Bone marrow aspirate smear — 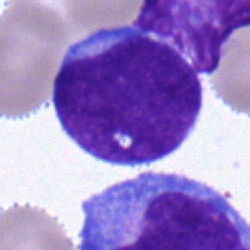

The classification is blast cell.